Bone marrow aspirate smear — 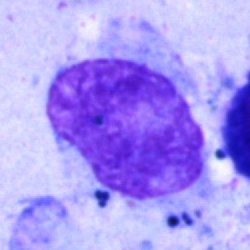

Specimen: bone marrow aspirate smear.
Classification: artifact.